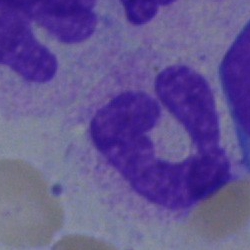

Morphology — stab cell.